May-Grünwald-Giemsa stain; bone marrow smear.
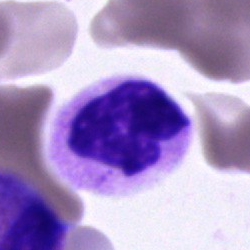

Morphology → segmented neutrophil.